Bone marrow aspirate smear.
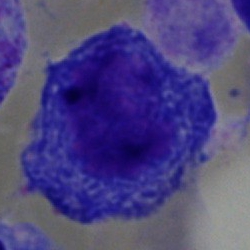This is a promyelocyte.